Bone marrow smear · 40× oil immersion · May-Grünwald-Giemsa/Pappenheim stain: 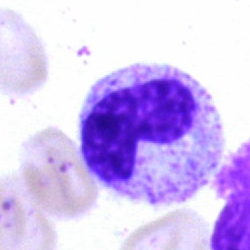
Q: Identify the cell.
A: This is a stab cell.